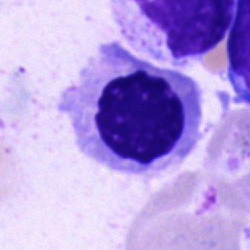Q: What is shown here?
A: An erythroblast.